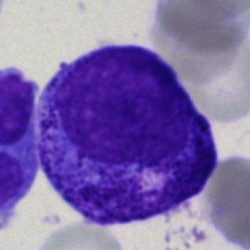 Specimen: bone marrow aspirate smear.
Cell: myelocyte.
Lineage: myeloid.